Bone marrow smear. 250 by 250 pixels. Brightfield, 40× oil-immersion objective — 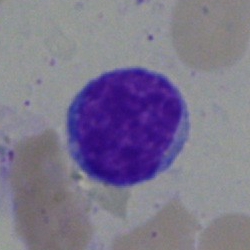Q: What cell is this?
A: A lymphocyte.